Bone marrow smear · 250 by 250 pixels — 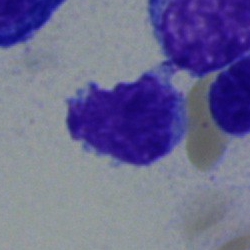

Cell type: lymphocyte.